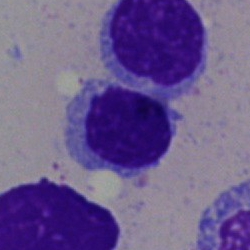
Q: Which cell type is shown here?
A: It is a lymphocyte.